Bone marrow aspirate smear
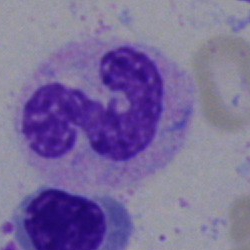

The morphological class is segmented neutrophil.